Bone marrow aspirate smear — 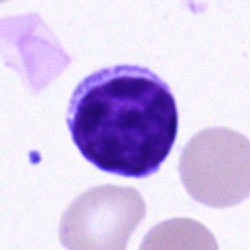
The cell shown is a lymphocyte.